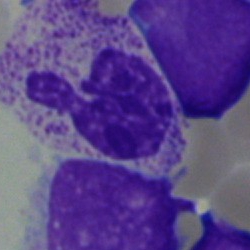

Morphology → segmented neutrophil.